Single-cell crop · 250×250 px · bone marrow aspirate smear:
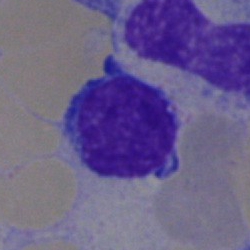 Q: Identify the cell.
A: Lymphocyte.